Peripheral blood smear
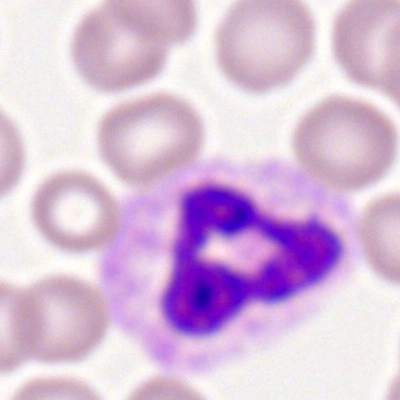 Q: What cell is this?
A: This is a neutrophil (segmented).